40× objective, oil immersion · cell of interest centered in the field · bone marrow aspirate smear: 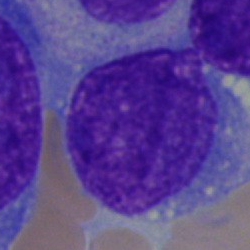

Blast.